MGG-stained; bone marrow aspirate smear — 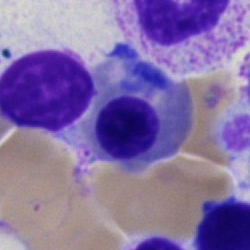
Classification — normoblast.